Bone marrow smear · single-cell crop: 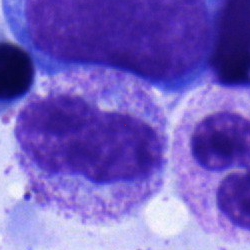
Cell at the center identified as a metamyelocyte.